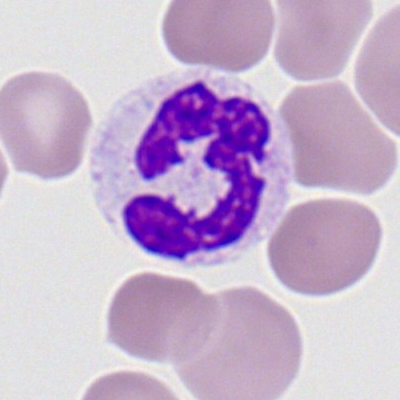
The cell is polymorphonuclear neutrophil.